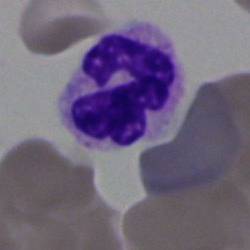

The cell shown is a segmented neutrophil.